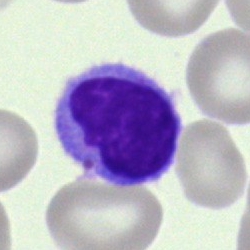Morphology consistent with a lymphocyte.